Peripheral blood film · Romanowsky stain
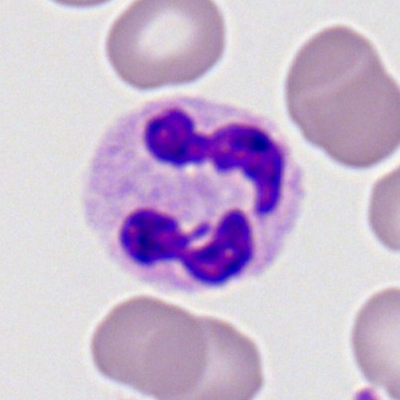 Q: What is shown here?
A: Segmented neutrophil.